Field centered on one cell · bone marrow aspirate smear · image size 250×250: 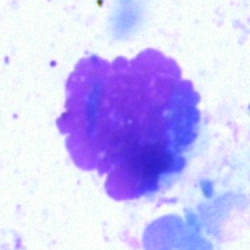Specimen: bone marrow smear.
Classification: artefact.